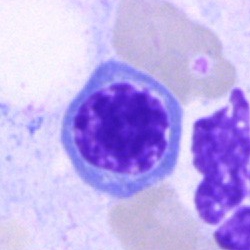

The cell type is erythroblast.